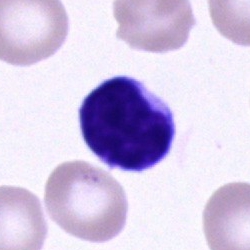

Classification — lymphocyte.